Peripheral blood film — 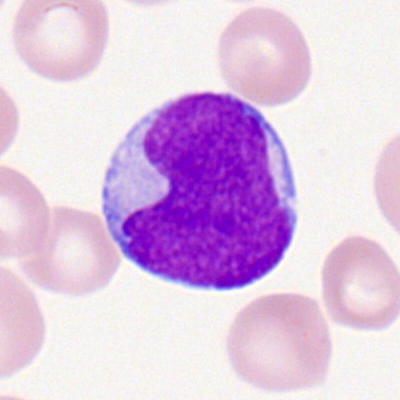 Impression — myeloblast.